Bone marrow smear: 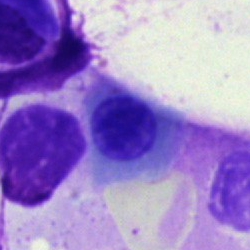

The cell type is erythroblast.